Bone marrow aspirate smear
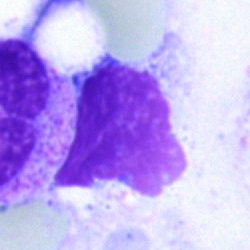

Morphology → artifact.